Bone marrow aspirate smear.
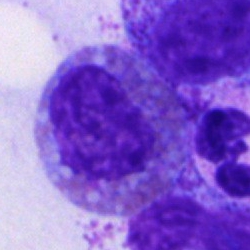 Morphology → eosinophilic granulocyte.